Single-cell crop. Brightfield microscopy, 40× oil immersion. Bone marrow aspirate smear
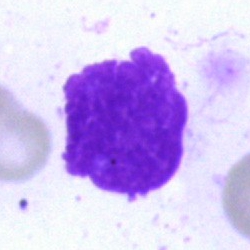 Q: What is shown here?
A: This is an artifact.